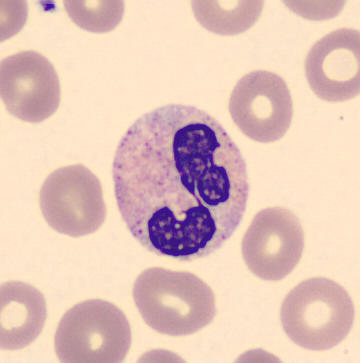

Morphology → neutrophil (segmented).
360 by 363 pixels. Peripheral blood film.